Bone marrow aspirate smear: 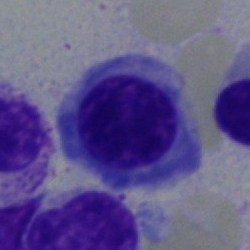 Specimen: bone marrow aspirate smear.
Morphological class: nucleated red cell.